Bone marrow aspirate smear
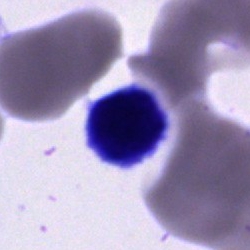
Cell — artifact.